Bone marrow aspirate smear; cell of interest centered in the field: 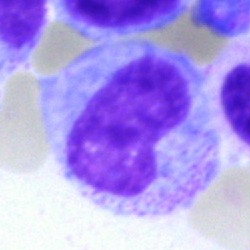

Specimen: bone marrow smear.
Morphological class: metamyelocyte.